Bone marrow aspirate smear
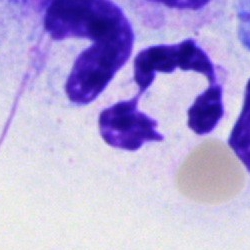A segmented neutrophil.